Bone marrow aspirate smear: 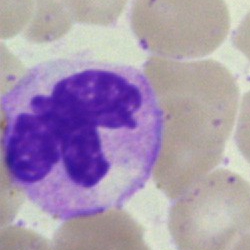

Cell type — segmented neutrophil.